Bone marrow smear: 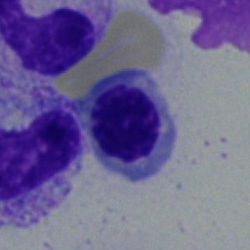 Showing a nucleated red cell.